Bone marrow smear. Pappenheim-stained
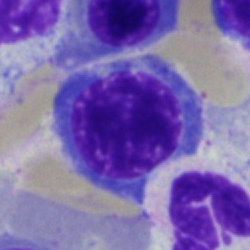Morphological class — nucleated red blood cell.